Brightfield microscopy, 40× oil immersion. Cropped around one cell. Bone marrow smear: 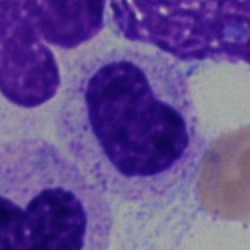The cell type is metamyelocyte.